Bone marrow aspirate smear. Cropped around one cell
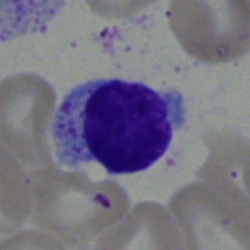Lymphocyte.